Bone marrow smear:
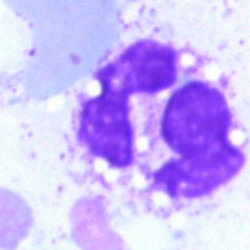Q: What is shown here?
A: Artifact.